Bone marrow smear · May-Grünwald-Giemsa/Pappenheim stain · brightfield, 40× oil-immersion objective:
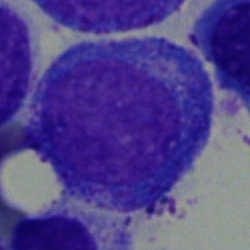

Specimen: bone marrow aspirate smear.
Cell: promyelocyte.